Bone marrow aspirate smear.
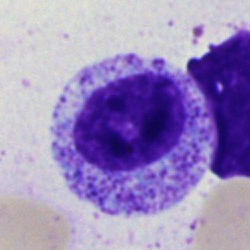
Specimen: bone marrow aspirate smear.
Morphological class: myelocyte.